Peripheral blood smear.
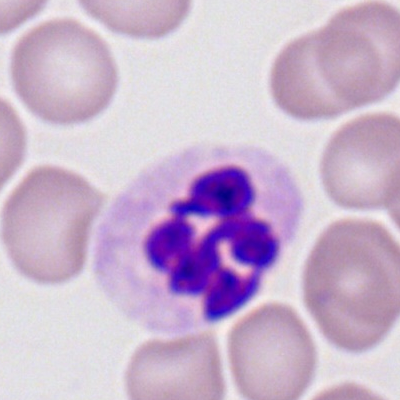
Cell = polymorphonuclear neutrophil.